Bone marrow aspirate smear. May-Grünwald-Giemsa/Pappenheim stain
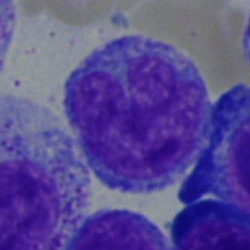
Q: What cell is this?
A: This is a monocyte.